Bone marrow smear:
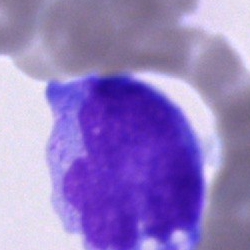

Showing a monocyte.